Bone marrow aspirate smear · 250×250 px.
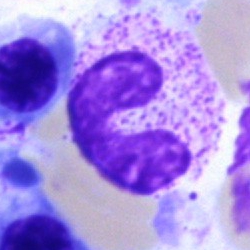
Specimen: bone marrow smear.
Morphological class: band-form neutrophil.
Lineage: myeloid.